Cell of interest centered in the field · bone marrow smear · image size 250×250
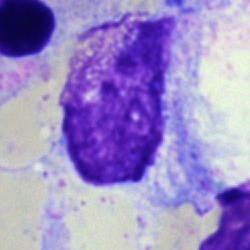The classification is artifact.